Bone marrow smear; May-Grünwald-Giemsa stain; 40× objective, oil immersion:
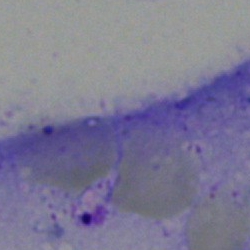 {"cell_type": "artifact"}